MGG-stained. Bone marrow aspirate smear.
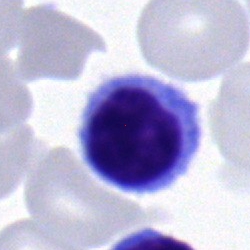 Cell at the center identified as a lymphocyte.